Bone marrow smear · brightfield, 40× oil-immersion objective · single-cell crop:
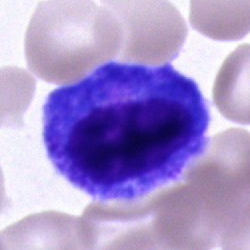 Impression → unidentifiable cell.